May-Grünwald-Giemsa stain; bone marrow smear; brightfield microscopy, 40× oil immersion:
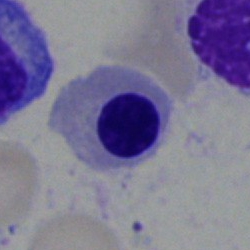
Q: What is shown here?
A: This is a normoblast.